Bone marrow aspirate smear:
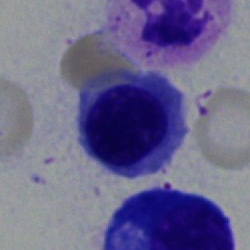

Showing a normoblast.